Bone marrow aspirate smear · cropped around one cell — 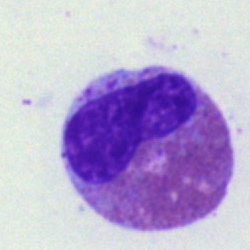

{"cell_type": "eosinophilic granulocyte", "lineage": "myeloid"}